Bone marrow aspirate smear. Pappenheim-stained
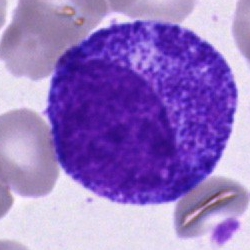

Morphology → promyelocyte.